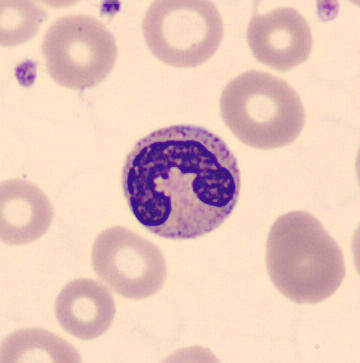
Showing a neutrophil (band). Acquisition: Peripheral blood film.